Romanowsky-type stain. Peripheral blood film — 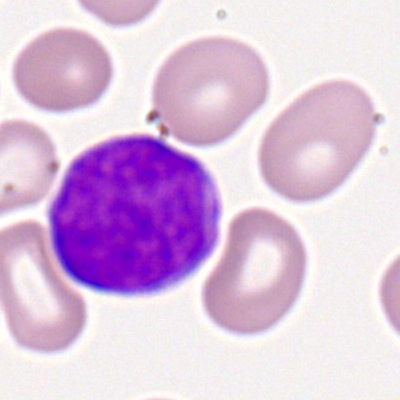
The cell type is myeloid blast.